Bone marrow aspirate smear:
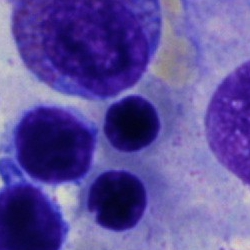Morphology consistent with a nucleated red blood cell.